Bone marrow aspirate smear — 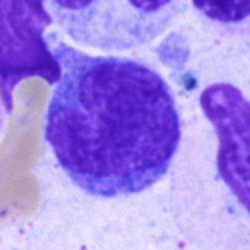 Q: What is shown here?
A: A monocyte.